Bone marrow aspirate smear.
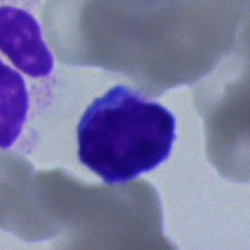

Impression — lymphocyte.